Cell of interest centered in the field; bone marrow aspirate smear: 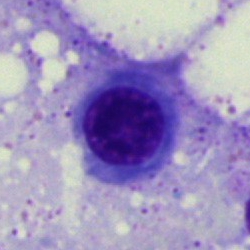
Q: Identify the cell.
A: It is a nucleated red blood cell.